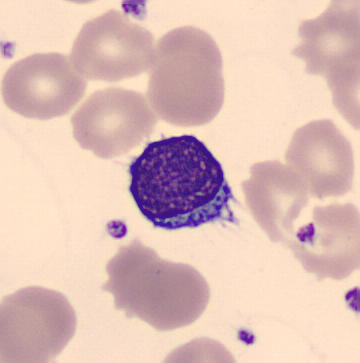

{"cell_type": "lymphocyte"}

Peripheral blood film.